May-Grünwald-Giemsa stain; bone marrow smear — 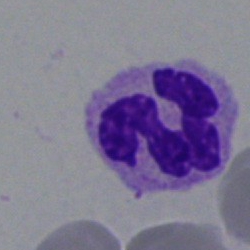
Cell type = polymorphonuclear neutrophil.